Bone marrow aspirate smear: 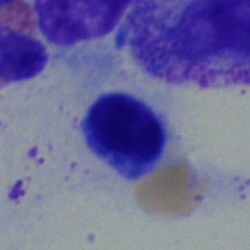Cell at the center identified as a lymphocyte.